Bone marrow aspirate smear: 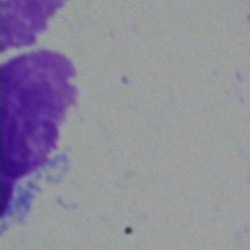

Cell at the center identified as an artifact.